Bone marrow aspirate smear; Pappenheim-stained
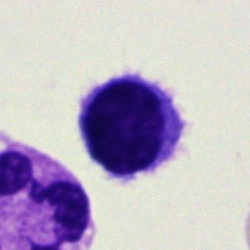
Morphology — lymphocyte.